Cropped around one cell · bone marrow smear · 250×250: 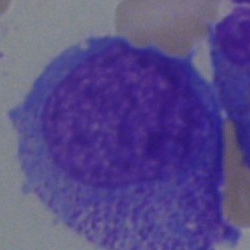
Cell type = progranulocyte.